Bone marrow smear · MGG-stained · 250×250: 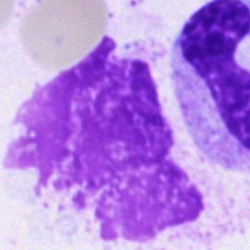

Q: What is shown here?
A: An artifact.